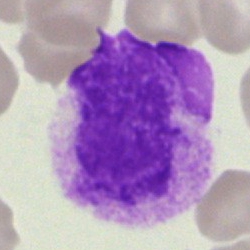

An artefact.